Bone marrow aspirate smear.
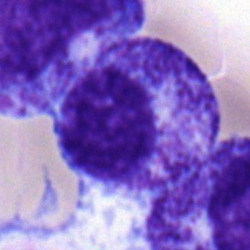

Cell at the center identified as a myelocyte.